Pappenheim-stained · 250×250 · bone marrow aspirate smear: 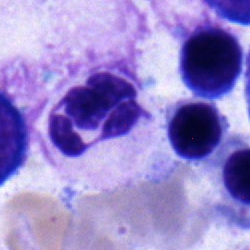 Impression — polymorphonuclear neutrophil.